Peripheral blood film
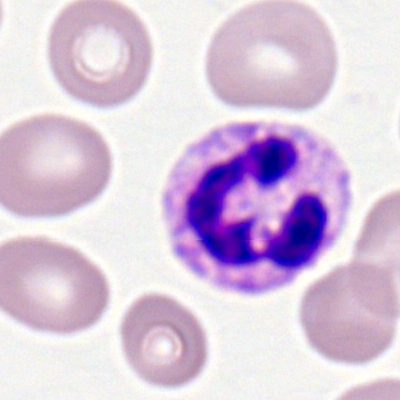

Morphology — polymorphonuclear neutrophil.